Bone marrow smear: 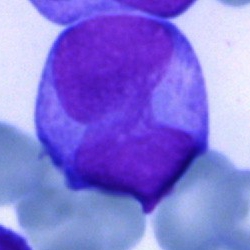

Showing a blast cell.